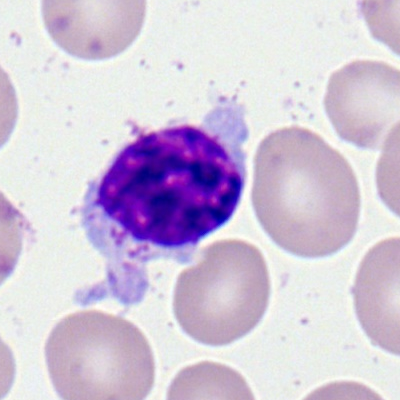
Q: What cell is this?
A: Lymphocyte.